Bone marrow aspirate smear · 40× oil immersion — 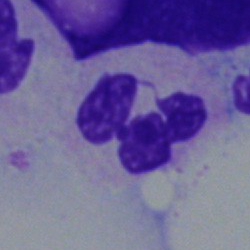

Morphological class: segmented neutrophil.